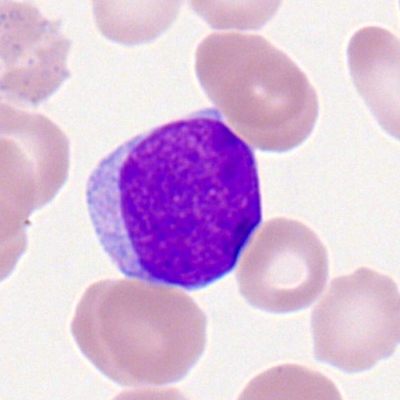

Cell type — myeloid blast.